Bone marrow smear — 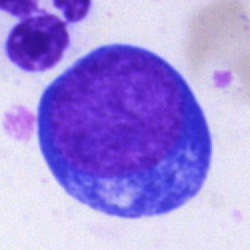Proerythroblast.